Bone marrow aspirate smear — 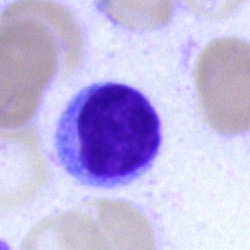

Morphology consistent with a lymphocyte.